Bone marrow aspirate smear
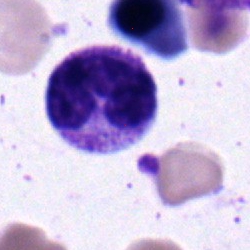 A stab cell.